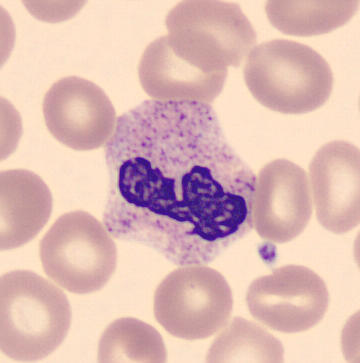

Cell: band neutrophil.

Acquisition: Peripheral blood film · 360 by 363 pixels.